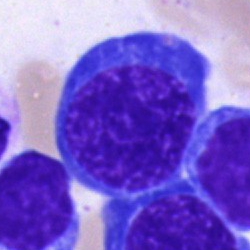

Cell type: erythroblast.